Bone marrow smear.
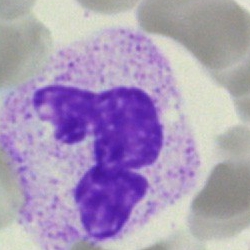

Cell type — segmented neutrophil.